Peripheral blood smear — 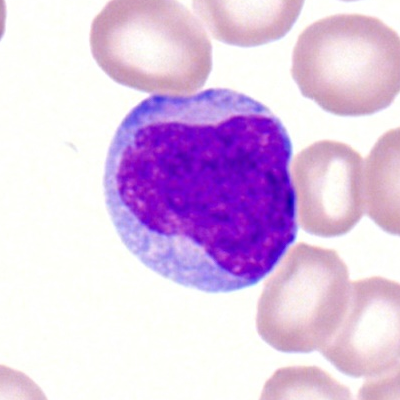 The cell shown is a myeloid blast.